Field centered on one cell; brightfield microscopy, 40× oil immersion; bone marrow smear
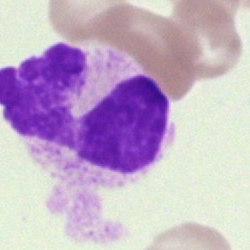
Neutrophil (segmented).